Bone marrow smear — 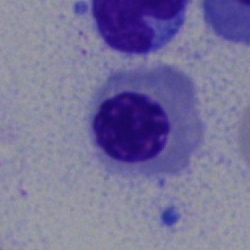This is a nucleated red cell.